Bone marrow aspirate smear. May-Grünwald-Giemsa stain — 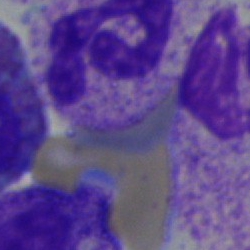
This is a neutrophil (segmented).